Bone marrow aspirate smear — 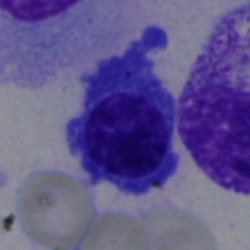

Specimen: bone marrow aspirate smear.
Classification: plasma cell.
Lineage: lymphoid.